Bone marrow aspirate smear. May-Grünwald-Giemsa/Pappenheim stain.
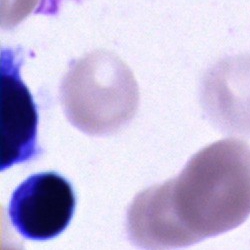 Q: What is the morphological classification of this cell?
A: It is an unidentifiable cell.